400 by 400 pixels · peripheral blood film
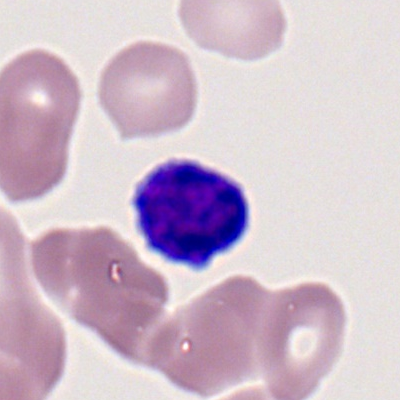Classification — typical lymphocyte.